Peripheral blood smear · cropped around one cell
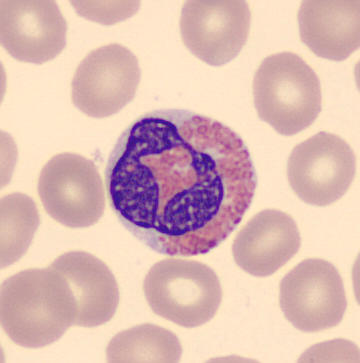 Identified as an eosinophilic granulocyte.